Bone marrow smear:
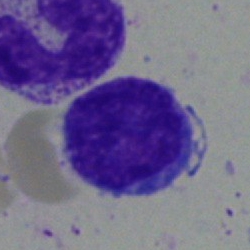 This is a blast.